Bone marrow smear — 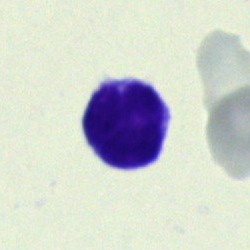

Cell type — lymphocyte.